Bone marrow smear — 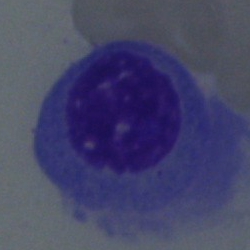

{"cell_type": "plasmacyte"}